Bone marrow smear: 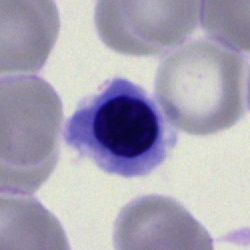{"cell_type": "erythroblast"}